Bone marrow smear
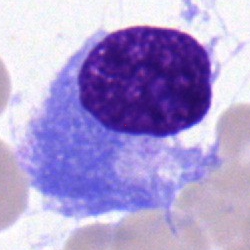
Q: What cell is this?
A: It is a plasmacyte.